Bone marrow smear — 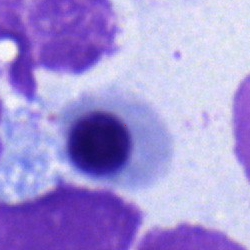 Morphological class: nucleated red cell.